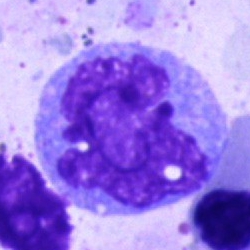Morphology — monocyte.